MGG-stained; bone marrow aspirate smear.
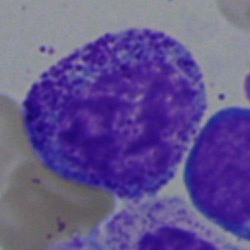 The classification is progranulocyte.